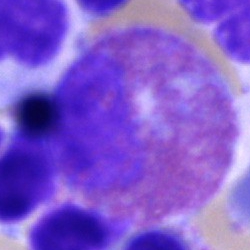
Morphological class: eosinophilic granulocyte.